Bone marrow smear. Pappenheim-stained — 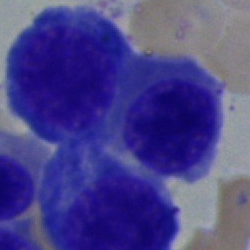Morphology → nucleated red blood cell.